Bone marrow smear.
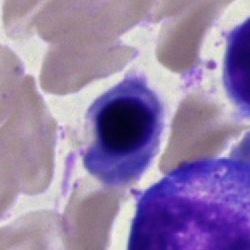 The cell type is nucleated red blood cell.